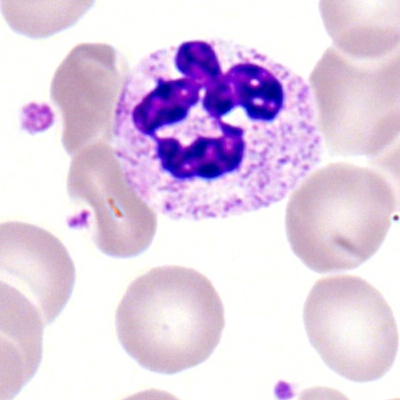Specimen: peripheral blood smear.
Cell type: polymorphonuclear neutrophil.
Lineage: myeloid.